May-Grünwald-Giemsa/Pappenheim stain; bone marrow smear — 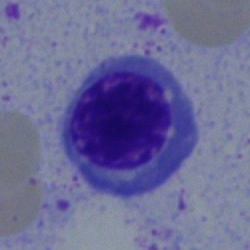

Morphology — erythroblast.